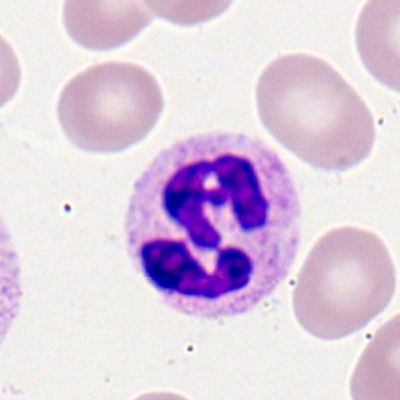

Polymorphonuclear neutrophil.